Bone marrow smear — 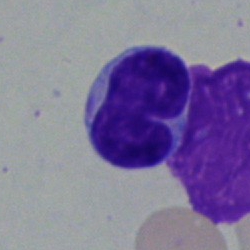

The morphological class is lymphocyte.